Bone marrow aspirate smear
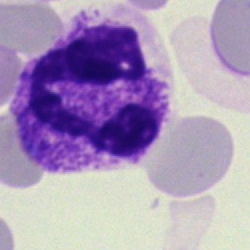 Q: What is the morphological classification of this cell?
A: A polymorphonuclear neutrophil.